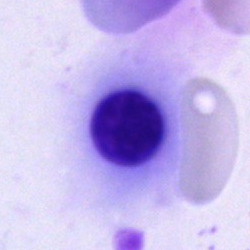 Specimen: bone marrow smear.
Cell: normoblast.
Lineage: erythroid.